Bone marrow aspirate smear; 250×250:
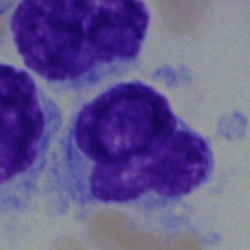
The classification is hairy cell.